Bone marrow aspirate smear · 250 by 250 pixels:
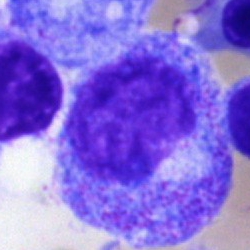 Impression — promyelocyte.